Cell of interest centered in the field; 250×250; bone marrow aspirate smear: 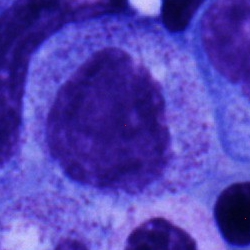 The cell type is myelocyte.